Cell of interest centered in the field; 250 by 250 pixels; bone marrow aspirate smear
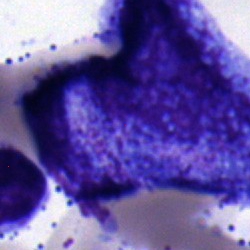

Q: What is shown here?
A: It is a promyelocyte.